Image size 250×250. Bone marrow aspirate smear.
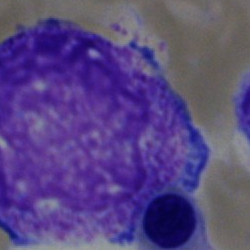
Cell at the center identified as a progranulocyte.